40× oil immersion · bone marrow smear.
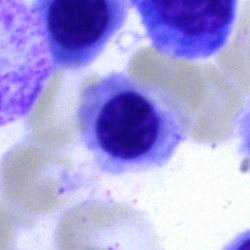

Morphological class — erythroblast.